Bone marrow smear: 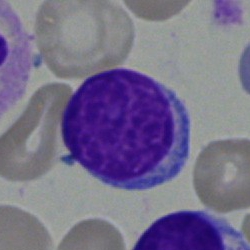 Specimen: bone marrow smear.
Cell: lymphocyte.
Lineage: lymphoid.